Bone marrow aspirate smear.
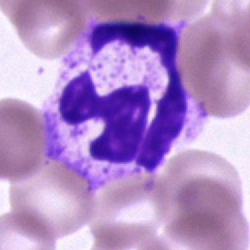

A neutrophil (segmented).